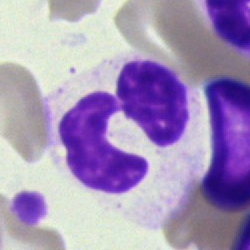
Single-cell crop from a bone marrow smear: segmented neutrophil.